Bone marrow aspirate smear.
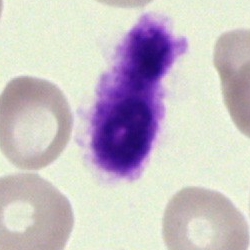

Showing an artifact.